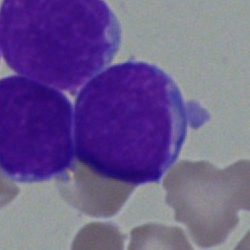
This is a blast.